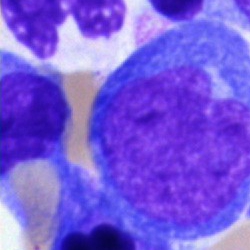

Specimen: bone marrow smear.
Morphological class: blast.